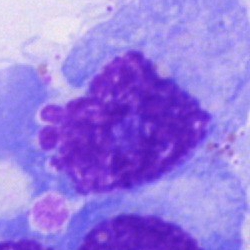 The cell type is plasmacyte.